MGG stain; peripheral blood film; imaged on a CellaVision DM96 analyser.
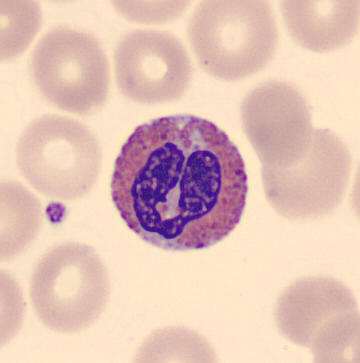 Cell = eosinophil.